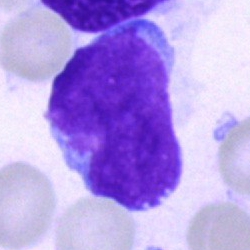

Bone marrow smear showing a blast cell.